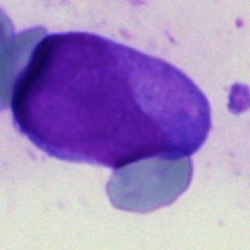Blast cell.